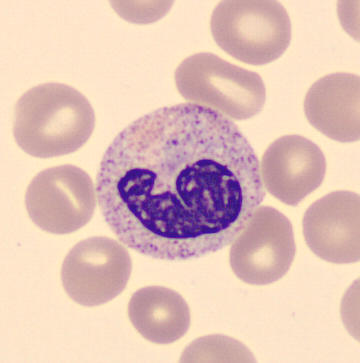Morphology consistent with a band neutrophil.